Peripheral blood film. 400 by 400 pixels. Single-cell crop:
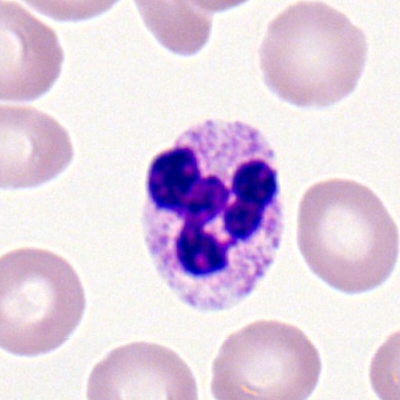
Morphological class — neutrophil (segmented).